Bone marrow smear:
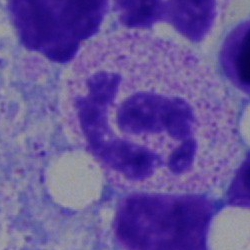

Cell type = segmented neutrophil.